Peripheral blood film · 400×400 · 100× oil immersion, 14.14 px/µm
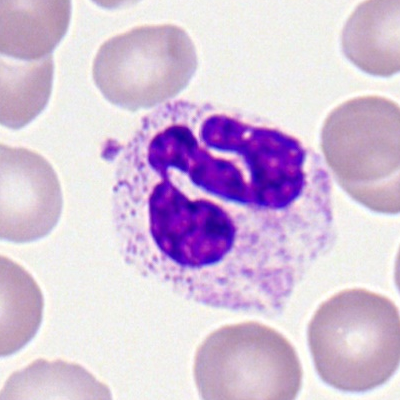

Morphological class: polymorphonuclear neutrophil.